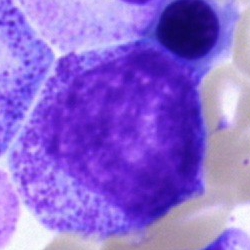Morphological class — promyelocyte.